250×250 px. Bone marrow aspirate smear — 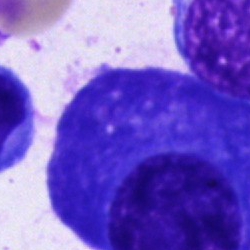
Q: Identify the cell.
A: Plasmacyte.